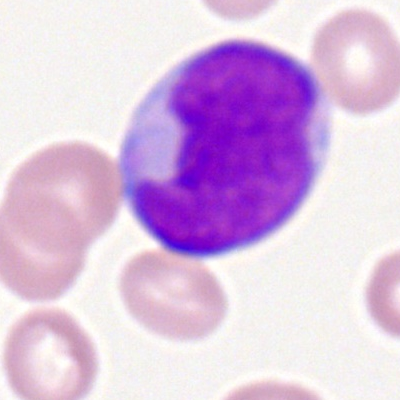
Specimen: peripheral blood film.
Cell: myeloid blast.
Lineage: myeloid.